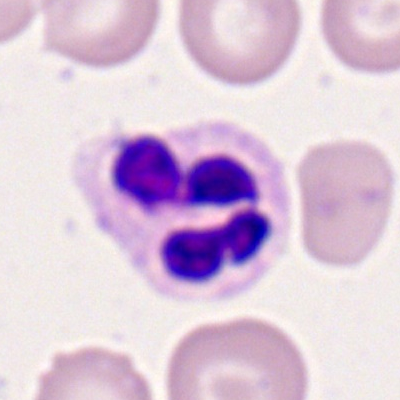

Showing a polymorphonuclear neutrophil.